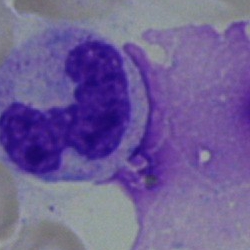
Classification — monocyte.